Field centered on one cell; bone marrow aspirate smear.
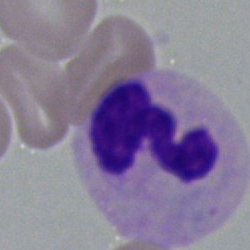 A neutrophil (segmented).